Field centered on one cell; 40× objective, oil immersion; bone marrow smear: 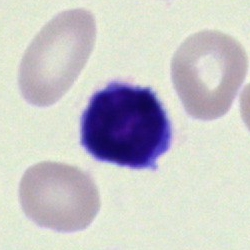 Impression → lymphocyte.